Bone marrow smear: 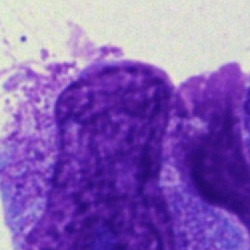

Specimen: bone marrow smear.
Cell type: artifact.